Bone marrow aspirate smear. May-Grünwald-Giemsa stain
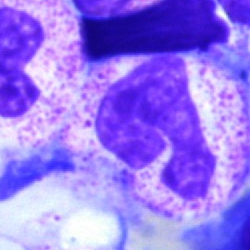

Cell at the center identified as a segmented neutrophil.